Bone marrow aspirate smear · 40× objective, oil immersion:
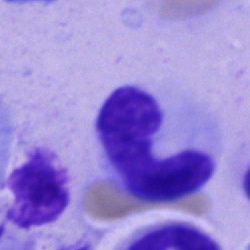

A band neutrophil.